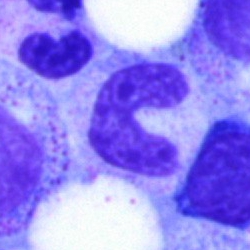Bone marrow smear showing a band neutrophil.